Bone marrow aspirate smear
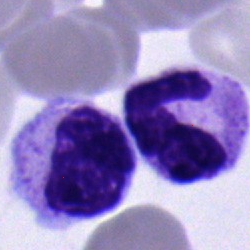Morphological class: segmented neutrophil.